Bone marrow smear:
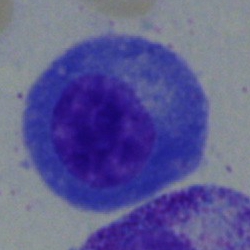
Specimen: bone marrow smear.
Classification: plasma cell.
Lineage: lymphoid.